40× objective, oil immersion; bone marrow aspirate smear
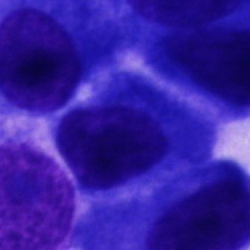Other cell.